40× objective, oil immersion; bone marrow aspirate smear: 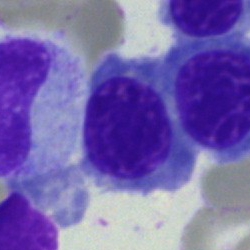
Nucleated red cell.